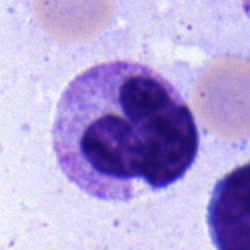Impression → band-form neutrophil.